Bone marrow aspirate smear:
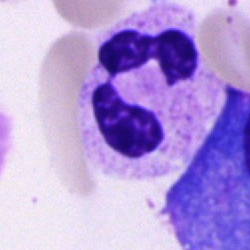
Specimen: bone marrow aspirate smear.
Classification: segmented neutrophil.